Bone marrow smear
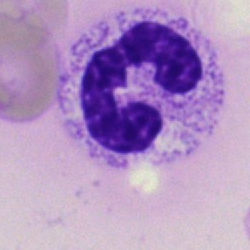 {"cell_type": "polymorphonuclear neutrophil", "lineage": "myeloid"}